Bone marrow smear
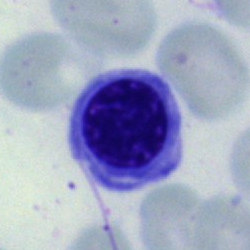

Morphology → nucleated red blood cell.